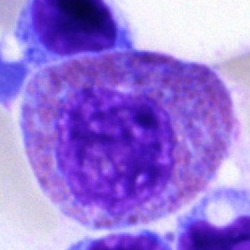 Cell = eosinophil.